250×250 px. Bone marrow aspirate smear. MGG-stained
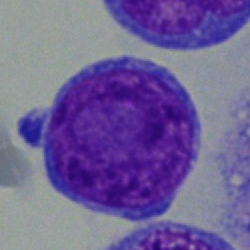

The cell shown is a blast.